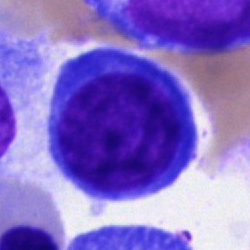

This is an immature lymphocyte.